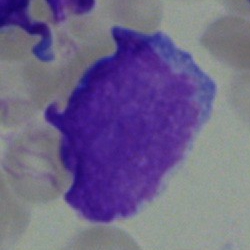 Specimen: bone marrow smear.
Cell: blast.